Bone marrow aspirate smear.
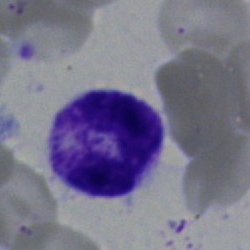 Morphological class = polymorphonuclear neutrophil.